Bone marrow smear
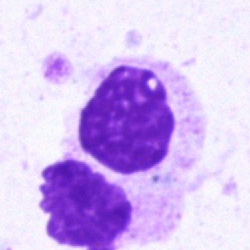
Morphological class = artefact.